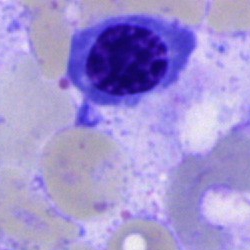

Morphology → nucleated red blood cell.